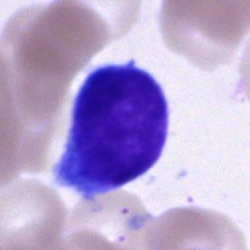

Q: What is the morphological classification of this cell?
A: It is an unidentifiable cell.